Bone marrow smear:
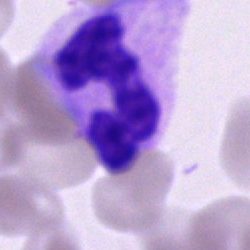

A segmented neutrophil.